Bone marrow smear · cropped around one cell.
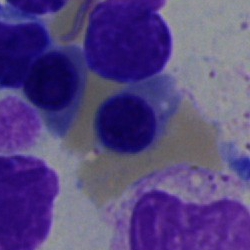Q: What is shown here?
A: This is a nucleated red cell.